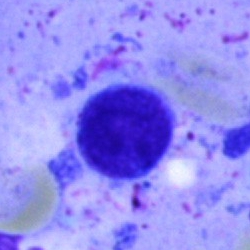
This is a lymphocyte.